Bone marrow smear; field centered on one cell
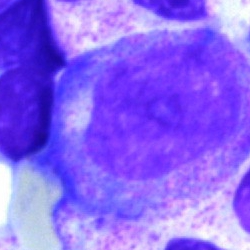Morphological class: promyelocyte.